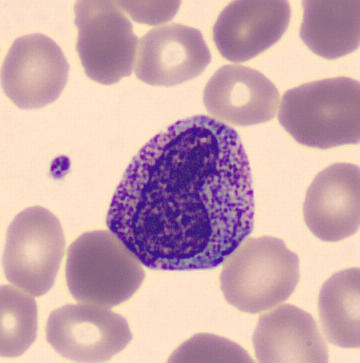Morphological class = metamyelocyte.

Image: May Grünwald-Giemsa stain; peripheral blood smear.